250 by 250 pixels; bone marrow smear; 40× objective, oil immersion — 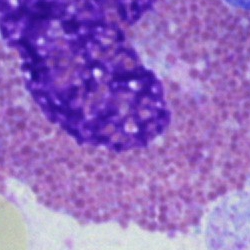Q: Identify the cell.
A: Eosinophil.